Bone marrow aspirate smear.
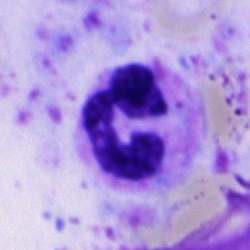

{"cell_type": "polymorphonuclear neutrophil", "lineage": "myeloid"}